Bone marrow smear.
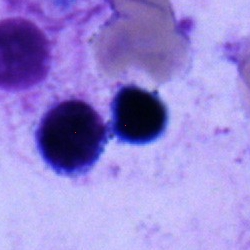 The cell shown is a lymphocyte.